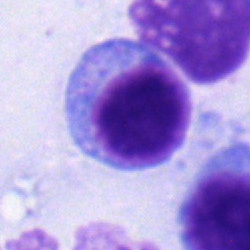

Specimen: bone marrow smear.
Classification: lymphocyte.
Lineage: lymphoid.